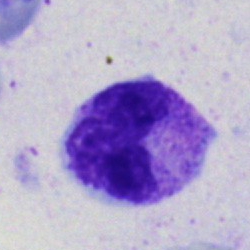
Bone marrow aspirate smear, cell at the center — band neutrophil.